Bone marrow aspirate smear: 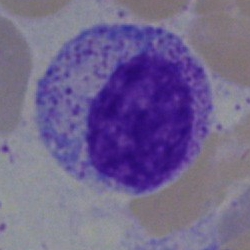
Morphology — myelocyte.